Bone marrow aspirate smear. Single-cell crop:
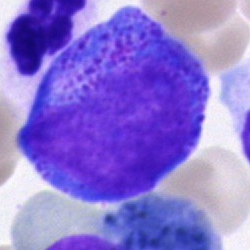 Impression — progranulocyte.